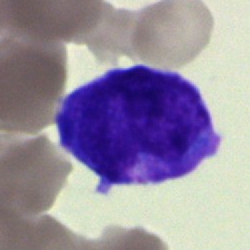

The classification is blast.